Bone marrow smear; 40× oil immersion: 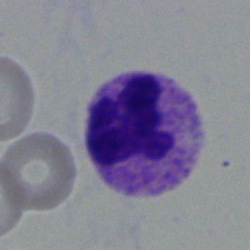Specimen: bone marrow aspirate smear.
Cell: polymorphonuclear neutrophil.